Bone marrow smear: 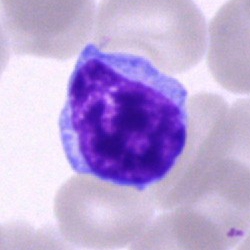 Morphology consistent with a lymphocyte.